Cropped around one cell; bone marrow aspirate smear
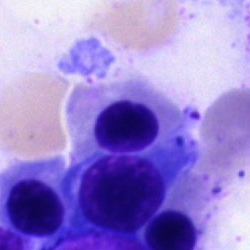
Specimen: bone marrow smear.
Morphological class: nucleated red blood cell.
Lineage: erythroid.